250×250 px · May-Grünwald-Giemsa stain · bone marrow aspirate smear.
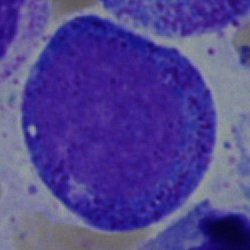
Progranulocyte.